250 by 250 pixels. May-Grünwald-Giemsa/Pappenheim stain. Bone marrow smear:
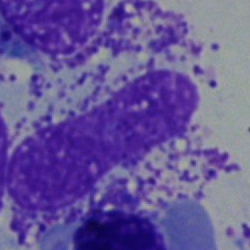 Specimen: bone marrow aspirate smear.
Classification: other cell.